Bone marrow smear. Cropped around one cell: 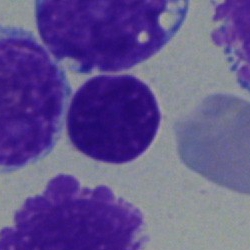
A lymphocyte.